Bone marrow smear
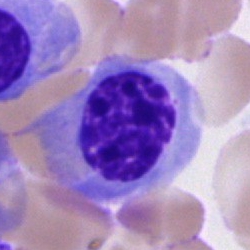This is an erythroblast.